Bone marrow aspirate smear · MGG-stained
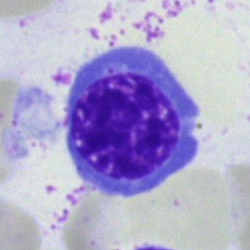The cell shown is a normoblast.